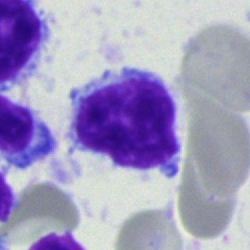

Cell type: lymphocyte.